Bone marrow smear:
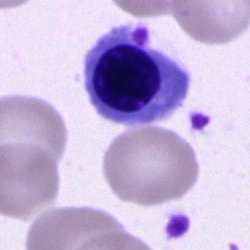 The morphological class is normoblast.